Bone marrow aspirate smear: 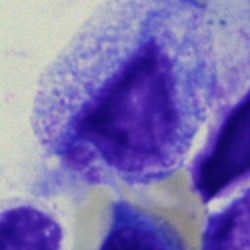
Cell: progranulocyte.